Single-cell crop. Bone marrow smear
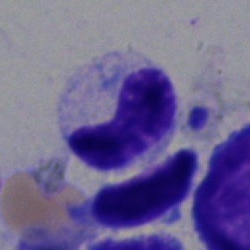

{"cell_type": "band-form neutrophil"}